250×250 px · MGG-stained · bone marrow aspirate smear:
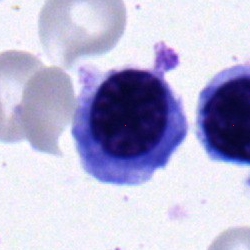
Cell at the center identified as an erythroblast.